Romanowsky-type stain; peripheral blood smear; cell of interest centered in the field
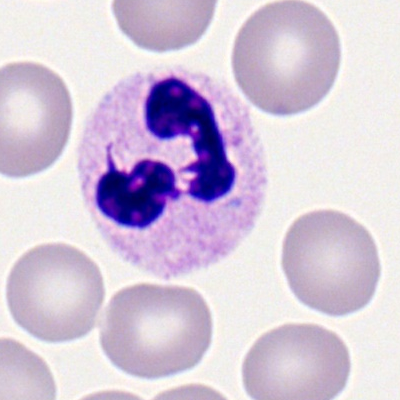Specimen: peripheral blood film.
Morphological class: segmented neutrophil.
Lineage: myeloid.